Peripheral blood film.
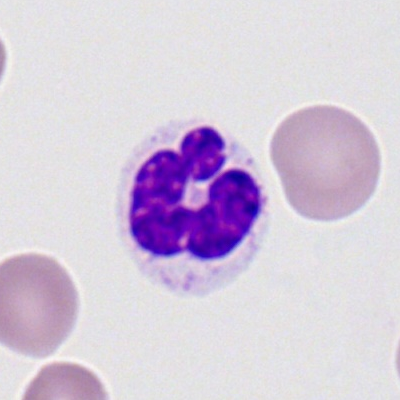Impression → segmented neutrophil.